Bone marrow aspirate smear — 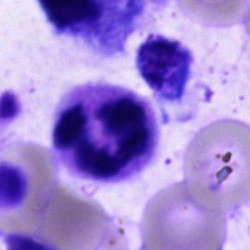
This is a segmented neutrophil.